Bone marrow aspirate smear
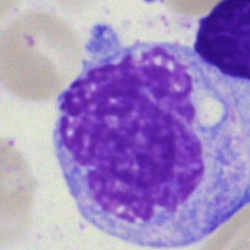 The cell shown is a monocyte.